Bone marrow aspirate smear
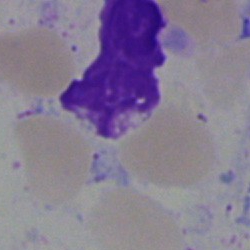The cell shown is an artifact.